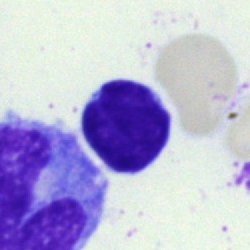
Cell — lymphocyte.